Bone marrow aspirate smear; 250×250 px — 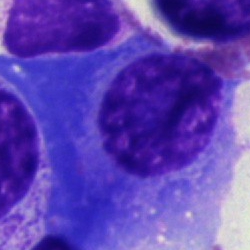
Q: What is shown here?
A: It is a plasmacyte.